Single-cell crop · bone marrow smear.
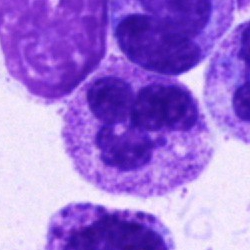
This is a neutrophil (segmented).